Bone marrow smear
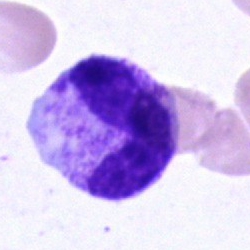A band neutrophil.